Bone marrow smear
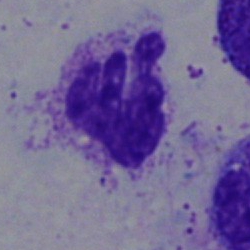{"cell_type": "polymorphonuclear neutrophil", "lineage": "myeloid"}